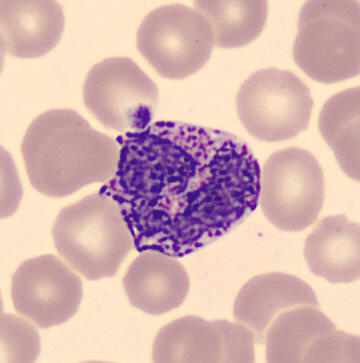

Morphology consistent with a basophil.

Preparation: Cell of interest centered in the field · peripheral blood film.